Bone marrow aspirate smear:
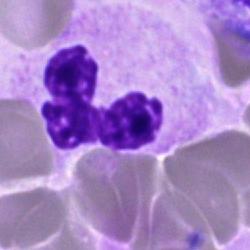 Cell type — polymorphonuclear neutrophil.